Bone marrow smear; May-Grünwald-Giemsa/Pappenheim stain — 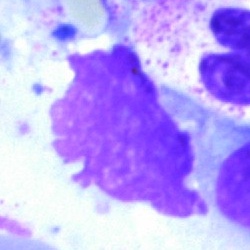 This is an artefact.